Peripheral blood smear. Romanowsky-type stain
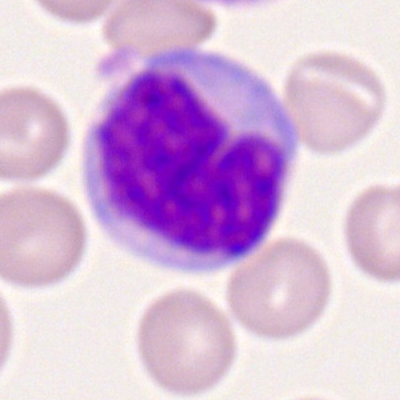
Morphology consistent with a monocyte.